Field centered on one cell; bone marrow smear; 40× objective, oil immersion:
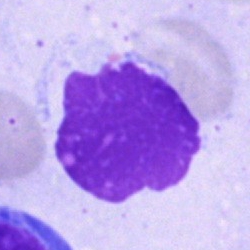

This is an artifact.